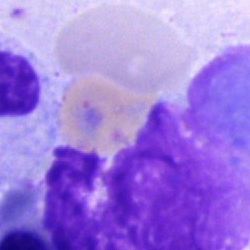
Bone marrow smear showing an artifact.